Bone marrow smear — 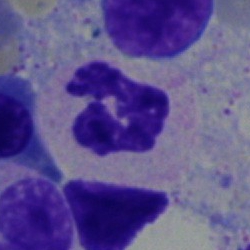
Morphology consistent with a segmented neutrophil.